Bone marrow smear · 40× oil immersion: 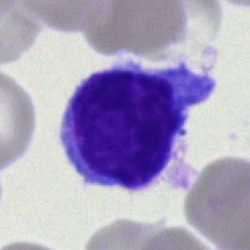
The cell shown is a lymphocyte.